Bone marrow smear:
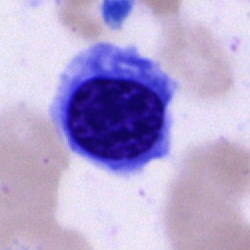
Q: What cell is this?
A: Erythroblast.